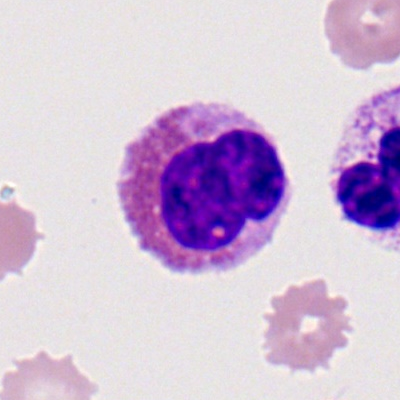

Single-cell crop from a peripheral blood smear: eosinophilic granulocyte.